May-Grünwald-Giemsa stain. Bone marrow smear. 250×250:
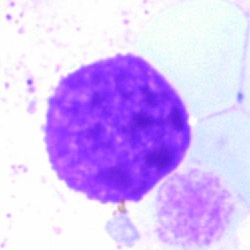 Impression → artifact.